Peripheral blood smear.
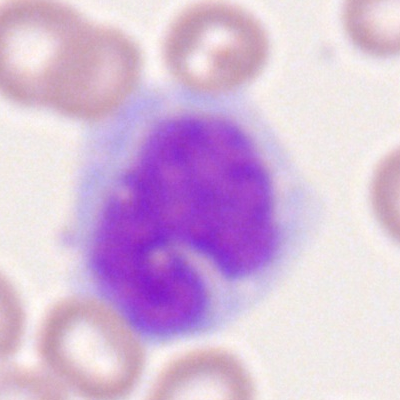

The cell shown is a monocyte.